Bone marrow smear: 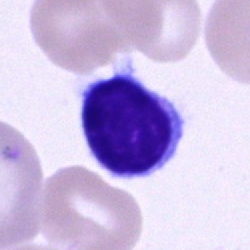

Showing a lymphocyte.